Cell of interest centered in the field. Bone marrow aspirate smear — 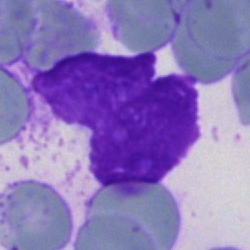
Morphological class = artifact.